Bone marrow smear · May-Grünwald-Giemsa stain · field centered on one cell:
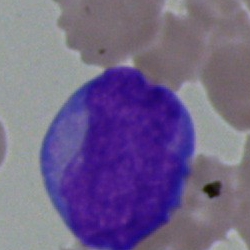 Q: What cell is this?
A: A blast.